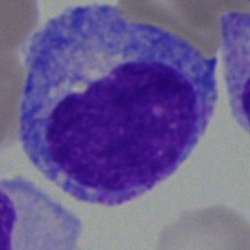
Q: What is shown here?
A: A promyelocyte.